MGG-stained · bone marrow aspirate smear: 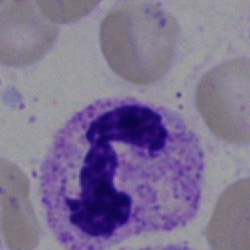
Specimen: bone marrow aspirate smear.
Cell: polymorphonuclear neutrophil.
Lineage: myeloid.